Image size 250×250; bone marrow aspirate smear; field centered on one cell:
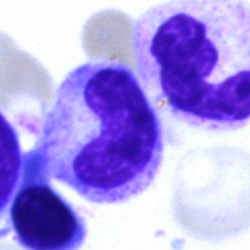
Showing a neutrophil (band).